Cell of interest centered in the field. Bone marrow aspirate smear:
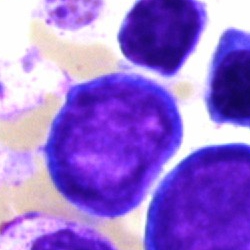 Morphology consistent with a proerythroblast.